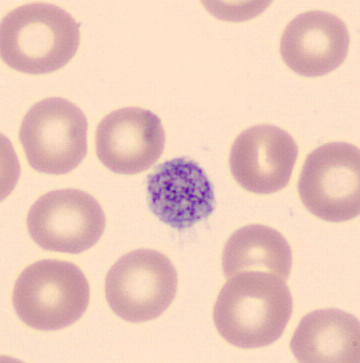

Morphology — thrombocyte.